Bone marrow smear — 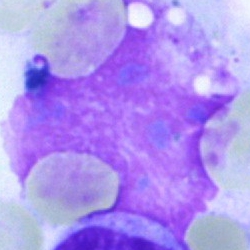

Impression — artefact.